Bone marrow smear — 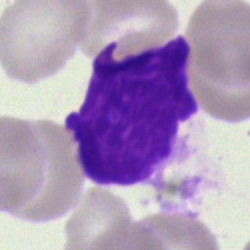Artifact.